Single-cell crop · 40× oil immersion · bone marrow aspirate smear: 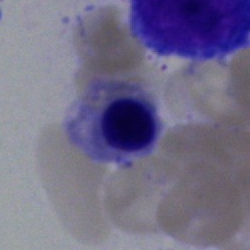

Cell at the center identified as a normoblast.